Field centered on one cell; peripheral blood film; 100× objective, oil immersion: 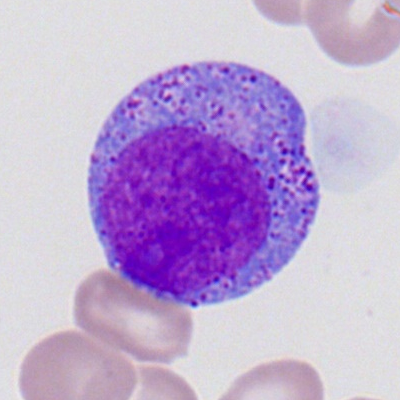
Q: Which cell type is shown here?
A: It is a promyelocyte.